Bone marrow aspirate smear · 40× oil immersion · MGG-stained:
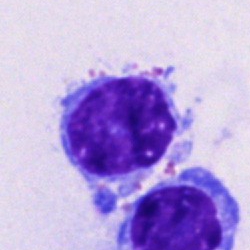Q: Identify the cell.
A: This is a lymphocyte.